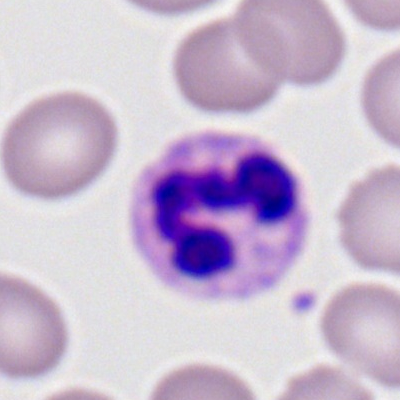

Q: What is shown here?
A: This is a polymorphonuclear neutrophil.